250×250. Bone marrow smear
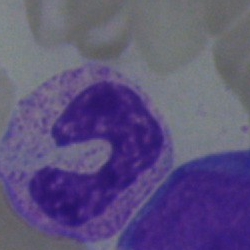

Q: Which cell type is shown here?
A: It is a band neutrophil.